Bone marrow aspirate smear:
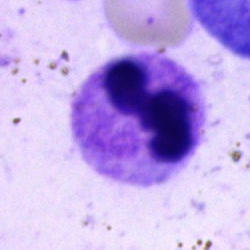Classification: polymorphonuclear neutrophil.